Bone marrow smear: 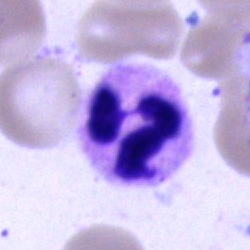

Specimen: bone marrow aspirate smear.
Morphological class: segmented neutrophil.
Lineage: myeloid.